Peripheral blood smear. Image size 400×400 — 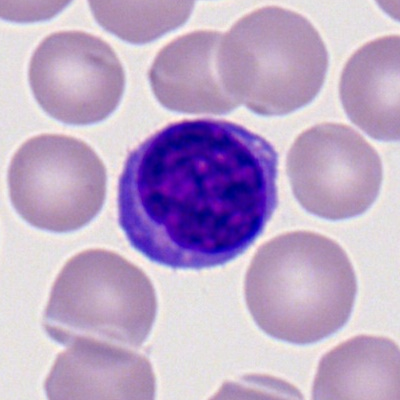 Cell at the center identified as a typical lymphocyte.